Bone marrow smear:
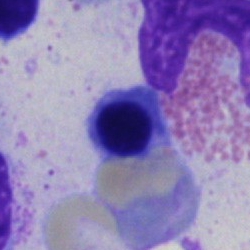Cell type: erythroblast.